Bone marrow smear. Cell of interest centered in the field.
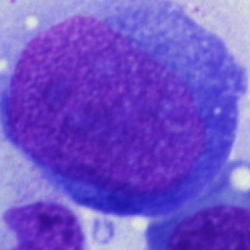 Classification: pronormoblast.